Bone marrow smear: 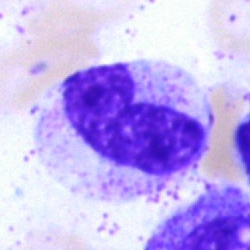Cell type: band-form neutrophil.